Bone marrow smear
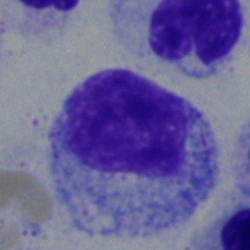 Q: Which cell type is shown here?
A: It is a myelocyte.